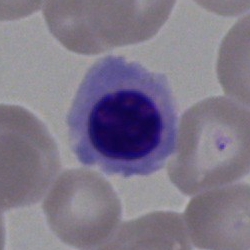Classification: erythroblast.